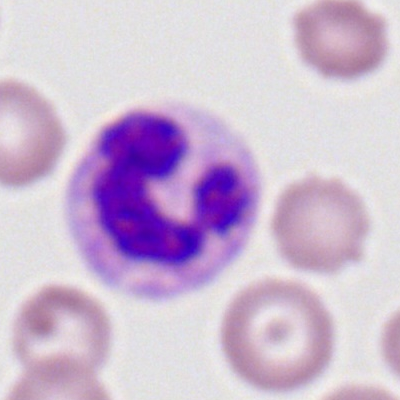Q: What is shown here?
A: It is a segmented neutrophil.